Bone marrow smear
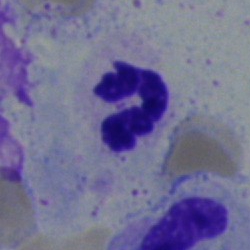
A polymorphonuclear neutrophil.